40× oil immersion; bone marrow aspirate smear; May-Grünwald-Giemsa stain
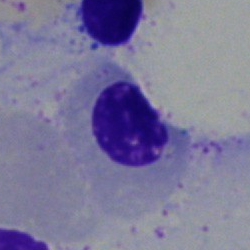

Morphological class = nucleated red cell.